Bone marrow aspirate smear — 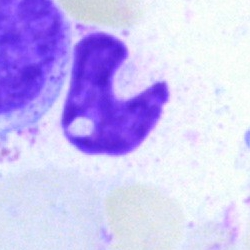
This is an artifact.